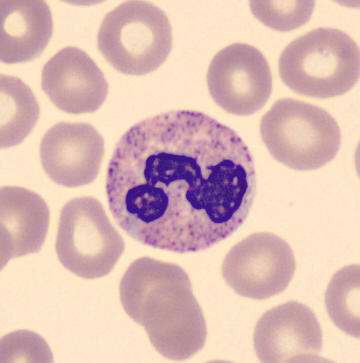

Classification: neutrophil (segmented). May-Grünwald-Giemsa-stained. Peripheral blood smear. Image size 360×363.